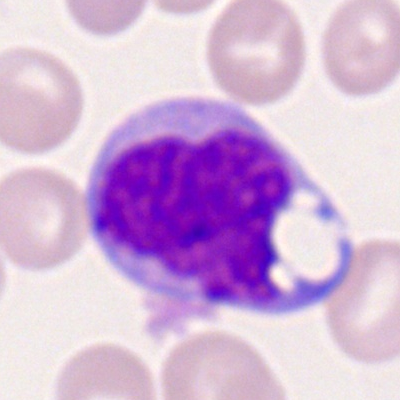A monocyte.